MGG-stained · cell of interest centered in the field · bone marrow smear.
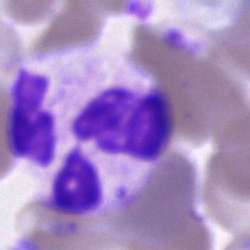

The cell shown is a neutrophil (segmented).